Bone marrow smear: 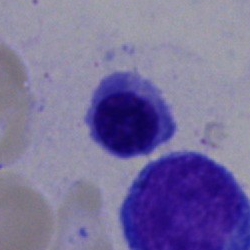Morphology consistent with a normoblast.